Bone marrow aspirate smear:
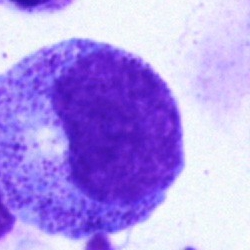Myelocyte.